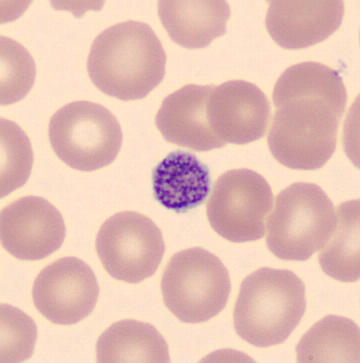Peripheral blood film; imaged on a CellaVision DM96 analyser; 360×363 px. A thrombocyte.